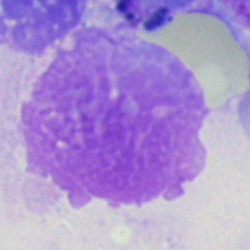
Q: What is shown here?
A: An artefact.